Peripheral blood film — 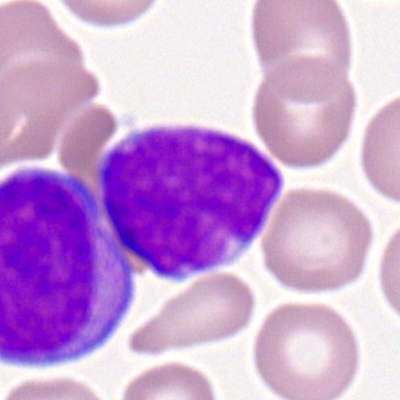
Morphological class — myeloblast.